Bone marrow smear — 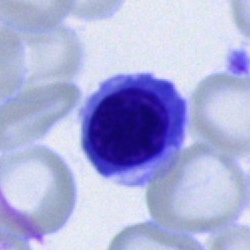
Showing a nucleated red blood cell.